Bone marrow aspirate smear · brightfield, 40× oil-immersion objective.
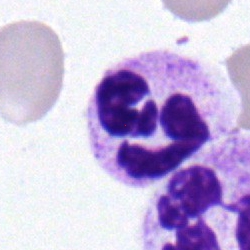

Specimen: bone marrow aspirate smear.
Morphological class: neutrophil (segmented).